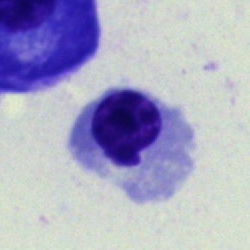

Specimen: bone marrow aspirate smear.
Classification: normoblast.